Bone marrow smear.
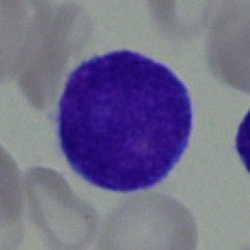
Blast.